Romanowsky-stained · peripheral blood smear
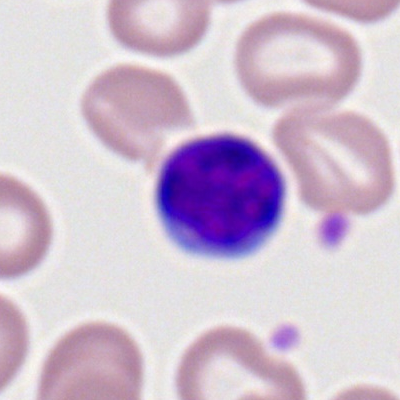

Cell at the center identified as a lymphocyte.